Bone marrow smear: 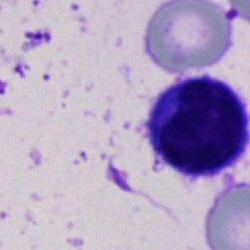
Cell: lymphocyte.